Bone marrow smear. 250×250 px. Cell of interest centered in the field
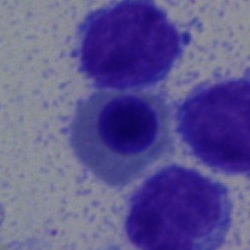 Q: What type of cell is this?
A: Normoblast.